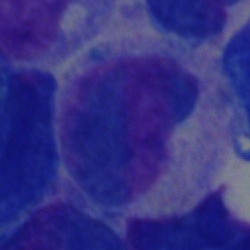
An artifact on a bone marrow smear.